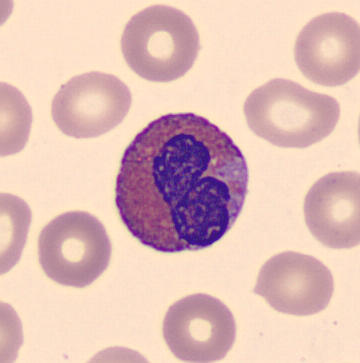 Acquisition: CellaVision DM96 digital cell image.

Specimen: peripheral blood smear.
Cell type: eosinophilic granulocyte.
Lineage: myeloid.